Bone marrow aspirate smear
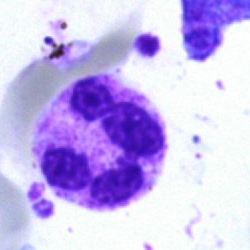 This is a polymorphonuclear neutrophil.